Bone marrow smear:
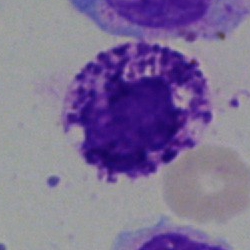Specimen: bone marrow aspirate smear.
Classification: basophil.
Lineage: myeloid.